Bone marrow smear. Brightfield microscopy, 40× oil immersion. Cropped around one cell: 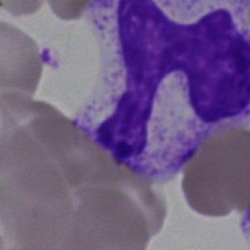
Q: What is shown here?
A: Artefact.